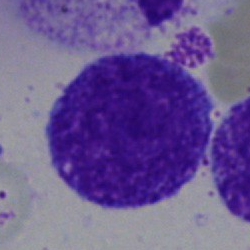A progranulocyte.